Bone marrow aspirate smear; 40× objective, oil immersion — 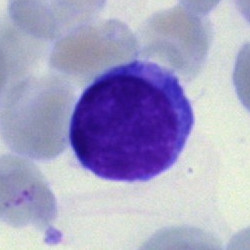 Morphology consistent with a lymphocyte.